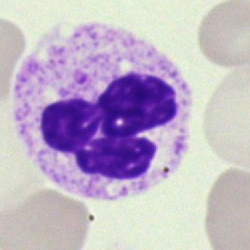 Q: What cell is this?
A: This is a segmented neutrophil.